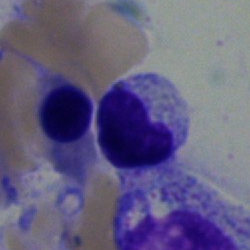
Cell at the center identified as a lymphocyte.